Bone marrow smear · field centered on one cell · MGG-stained:
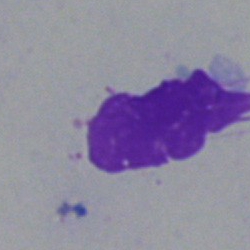
Impression → artifact.